Pappenheim-stained. Bone marrow smear.
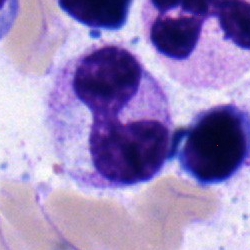

The morphological class is segmented neutrophil.